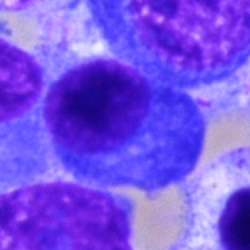 {"cell_type": "plasma cell"}